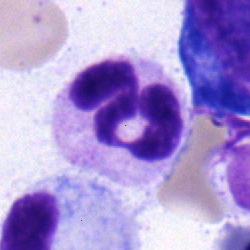

Q: What type of cell is this?
A: Neutrophil (segmented).